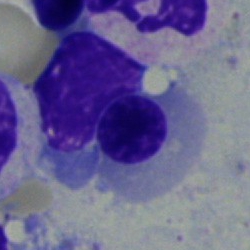
Specimen: bone marrow smear.
Classification: normoblast.
Lineage: erythroid.